Single-cell crop · peripheral blood film.
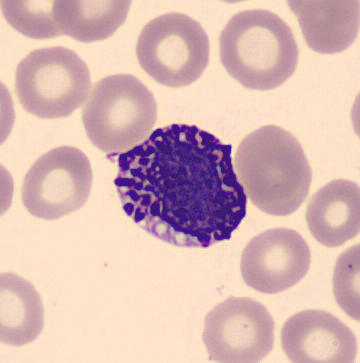 Showing a basophil.